M8 digital microscope (Precipoint), 100× oil immersion · peripheral blood film:
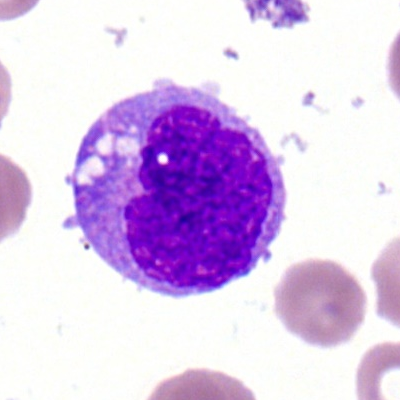
Cell at the center identified as a monocyte.